Bone marrow aspirate smear: 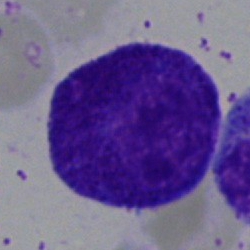 The morphological class is progranulocyte.